Bone marrow smear.
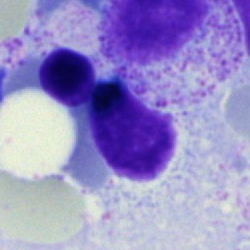 Unidentifiable cell.